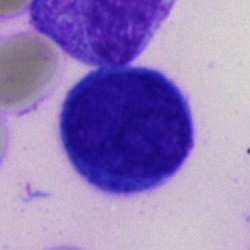Specimen: bone marrow smear.
Morphological class: blast cell.